Pappenheim-stained; bone marrow aspirate smear; brightfield microscopy, 40× oil immersion.
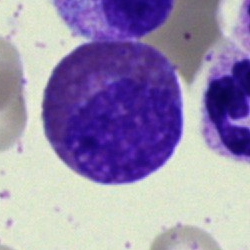

Showing an eosinophil.